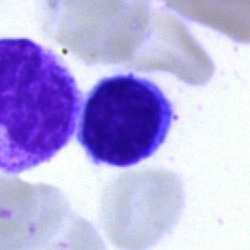

Classification: lymphocyte.